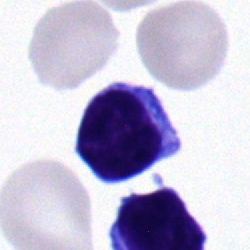 Q: What is the morphological classification of this cell?
A: Lymphocyte.